250×250 · bone marrow smear · single-cell crop: 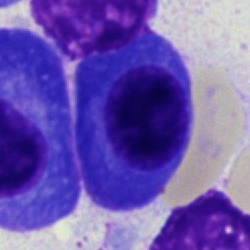
{"cell_type": "plasmacyte", "lineage": "lymphoid"}